Bone marrow smear — 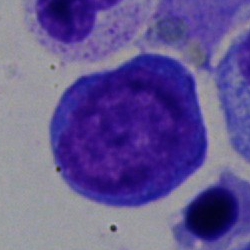 A blast cell.